Bone marrow smear · brightfield, 40× oil-immersion objective: 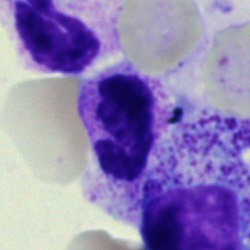Morphology consistent with a polymorphonuclear neutrophil.